Bone marrow smear: 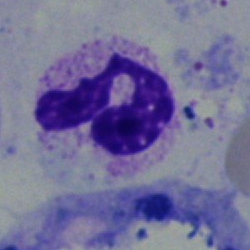Morphology consistent with a neutrophil (segmented).